400×400 · 100× oil immersion · peripheral blood film:
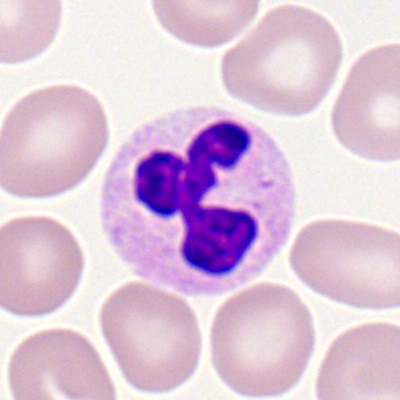Cell — neutrophil (segmented).